Brightfield, 40× oil-immersion objective; bone marrow aspirate smear
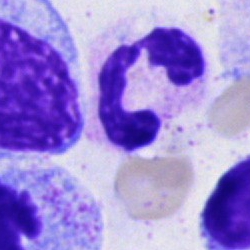This is a segmented neutrophil.